Bone marrow aspirate smear — 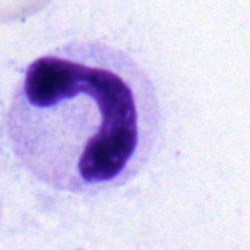
Specimen: bone marrow smear.
Cell: stab cell.